Peripheral blood film. Romanowsky stain. Image size 400×400.
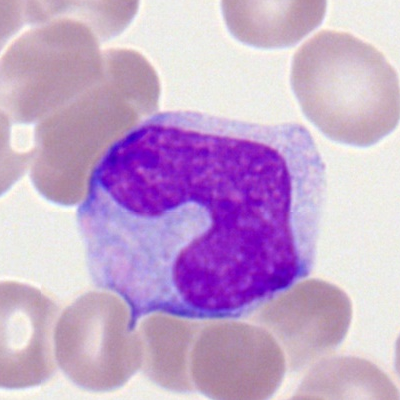
Monocyte.